Field centered on one cell · bone marrow aspirate smear:
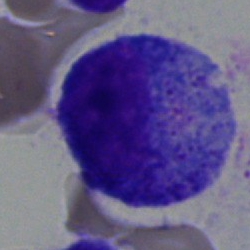Q: What cell is this?
A: Promyelocyte.